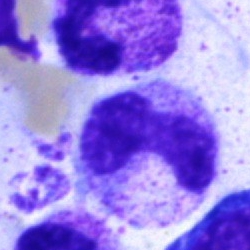
The cell type is band-form neutrophil.